250×250 · bone marrow aspirate smear — 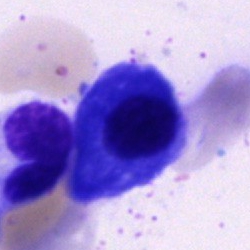

Q: Which cell type is shown here?
A: This is a plasmacyte.